Field centered on one cell · MGG-stained · bone marrow aspirate smear
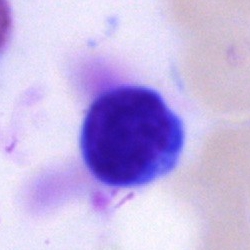

Morphology — lymphocyte.